Brightfield microscopy, 40× oil immersion. Bone marrow aspirate smear:
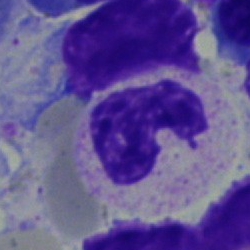 The cell type is stab cell.